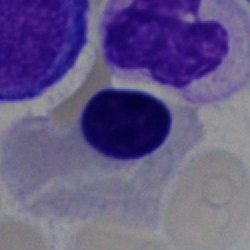 Cell type: nucleated red blood cell.